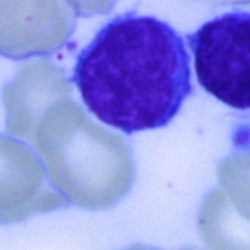
Q: What cell is this?
A: This is a lymphocyte.